Cell of interest centered in the field · bone marrow smear · 40× objective, oil immersion: 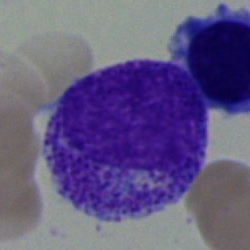

Q: What is the morphological classification of this cell?
A: A myelocyte.